Bone marrow smear · 40× objective, oil immersion — 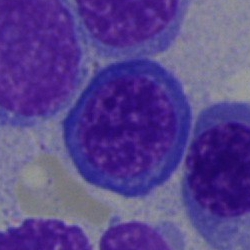

Cell type: nucleated red blood cell.